Bone marrow aspirate smear. 250×250 px. Cropped around one cell.
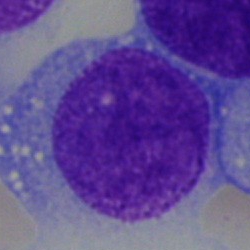Showing a blast.